Single-cell crop · bone marrow aspirate smear: 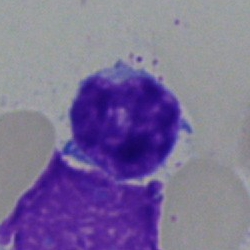Cell at the center identified as a lymphocyte.